Bone marrow smear.
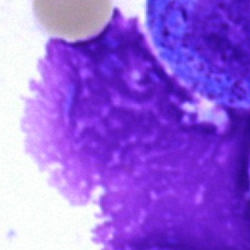

Cell at the center identified as an artefact.